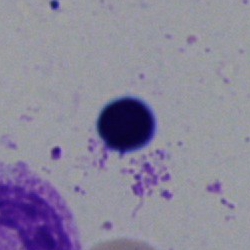

Q: What is shown here?
A: It is an artefact.